Brightfield, 40× oil-immersion objective · bone marrow smear — 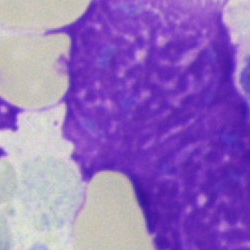 Morphology — artifact.